Bone marrow smear. MGG-stained:
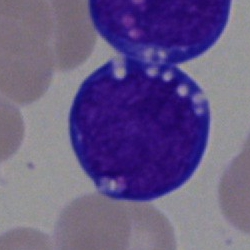
Morphology consistent with a blast cell.